40× objective, oil immersion · 250 by 250 pixels · bone marrow smear.
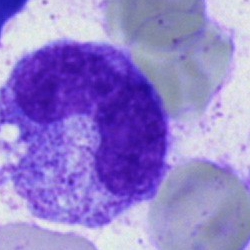Morphology consistent with a band neutrophil.